Bone marrow smear.
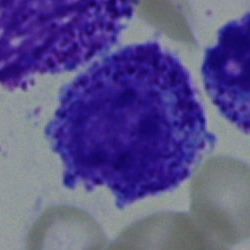 Q: Identify the cell.
A: This is a promyelocyte.